Cropped around one cell. Bone marrow aspirate smear
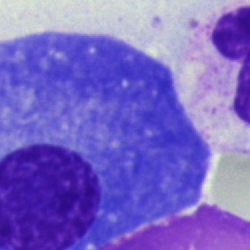Cell: plasma cell.